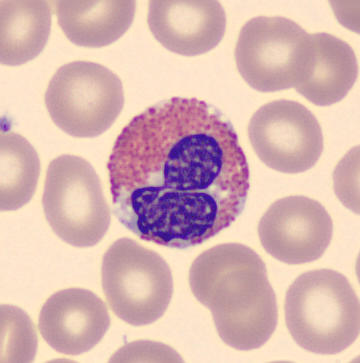 Classification: eosinophilic granulocyte.

Image: Peripheral blood smear · cropped around one cell.